Cropped around one cell; bone marrow smear — 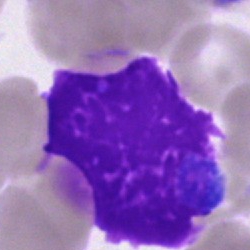 This is an artifact.